Brightfield microscopy, 40× oil immersion; bone marrow aspirate smear:
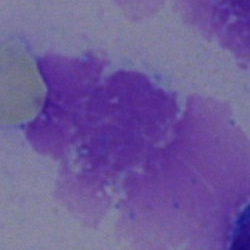 Morphology consistent with an artifact.